Peripheral blood film
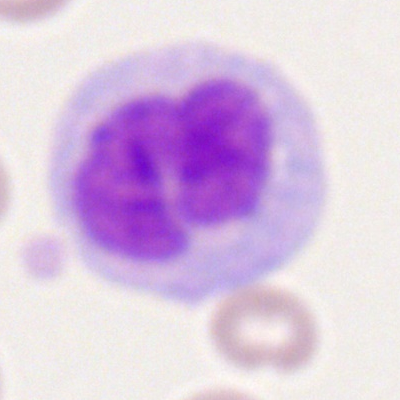Morphological class: monocyte.